Bone marrow aspirate smear. Cropped around one cell — 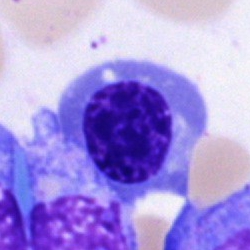
The cell shown is a normoblast.